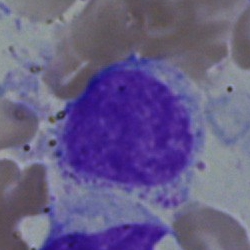

Morphology — myelocyte.